Bone marrow aspirate smear · 250×250 px:
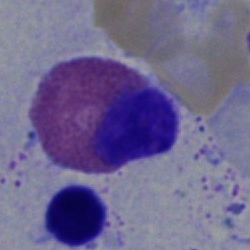
Q: Which cell type is shown here?
A: This is an eosinophil.